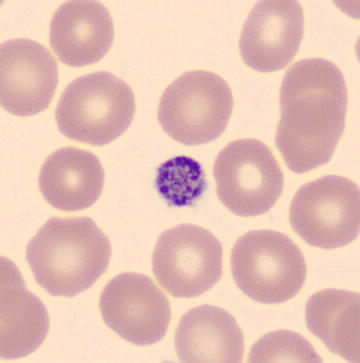
{"cell_type": "thrombocyte"}